Bone marrow smear.
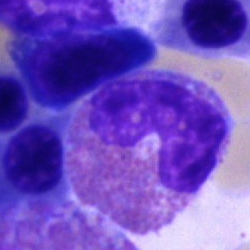 The morphological class is eosinophil.